Bone marrow aspirate smear; 250×250 px
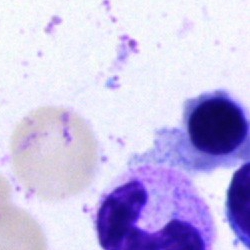Morphology → nucleated red blood cell.